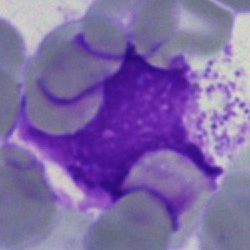This is an artifact.